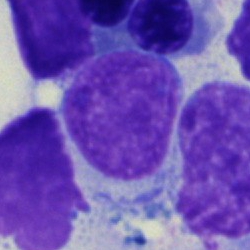 Q: What cell is this?
A: It is a lymphocyte.